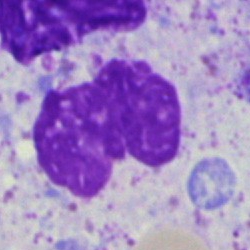
Cell at the center identified as an artefact.